Peripheral blood film — 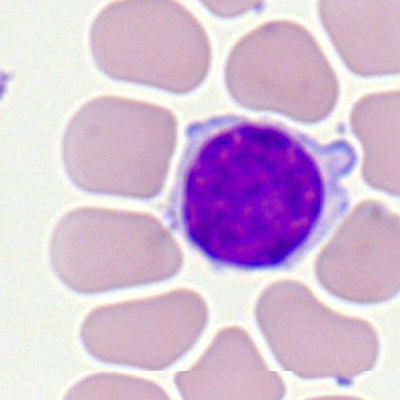

Morphology consistent with a typical lymphocyte.